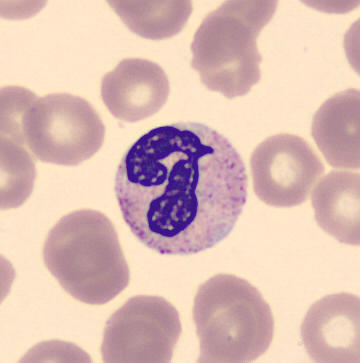
Image: Single-cell crop. Imaged on a CellaVision DM96 analyser. Peripheral blood film.

Q: What is the morphological classification of this cell?
A: This is a neutrophil (segmented).